Bone marrow aspirate smear — 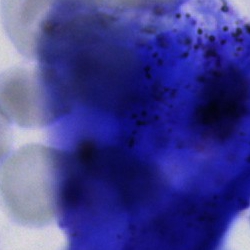

Q: What is shown here?
A: This is an artefact.